Bone marrow aspirate smear:
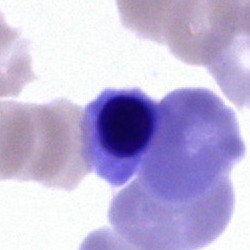

Nucleated red blood cell.